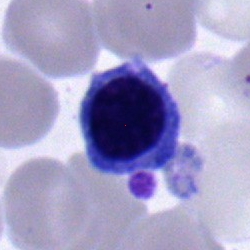 Bone marrow smear showing a lymphocyte.